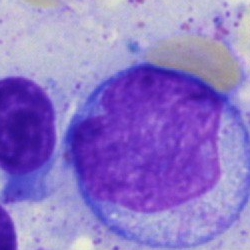

Cell type = blast.